May-Grünwald-Giemsa/Pappenheim stain · bone marrow aspirate smear
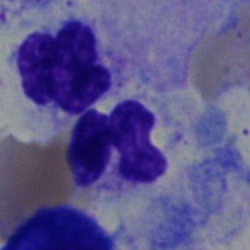 {"cell_type": "segmented neutrophil", "lineage": "myeloid"}